Peripheral blood film: 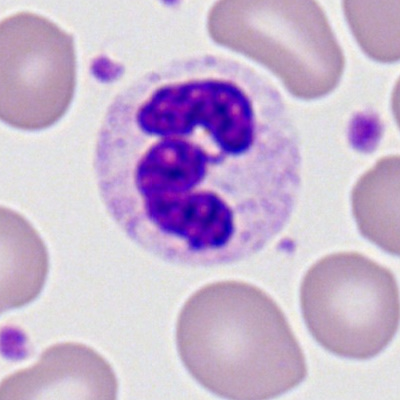Specimen: peripheral blood smear.
Morphological class: polymorphonuclear neutrophil.